40× objective, oil immersion · 250 by 250 pixels · bone marrow aspirate smear:
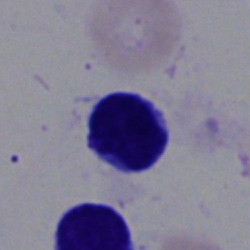 Specimen: bone marrow smear.
Cell: lymphocyte.